Bone marrow smear · MGG-stained
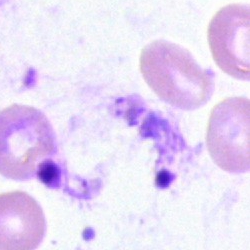 The cell type is artefact.